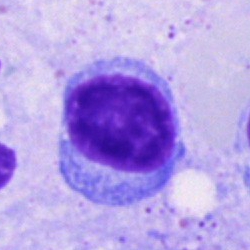

Classification — lymphocyte.